Brightfield, 40× oil-immersion objective; bone marrow aspirate smear — 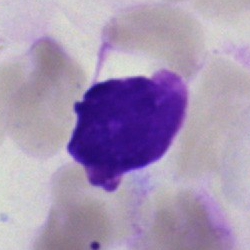Q: What is shown here?
A: It is an artefact.